MGG-stained · bone marrow aspirate smear — 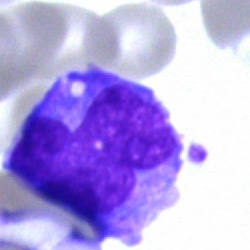

Q: What is the morphological classification of this cell?
A: A monocyte.